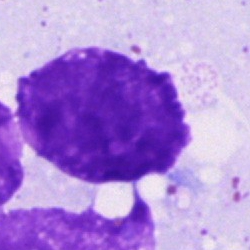 {"cell_type": "artefact"}